Bone marrow aspirate smear; 250×250; brightfield, 40× oil-immersion objective: 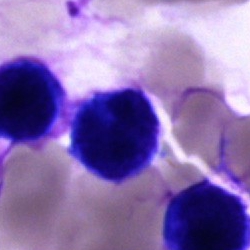Morphology consistent with an unidentifiable cell.